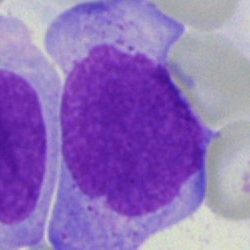Blast cell.